Bone marrow smear — 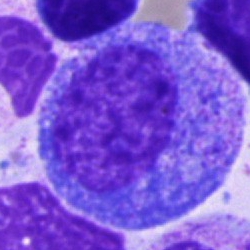
Cell type — promyelocyte.